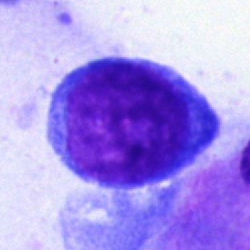Cell type = blast.